M8 digital microscope (Precipoint), 100× oil immersion; Romanowsky-type stain; peripheral blood smear.
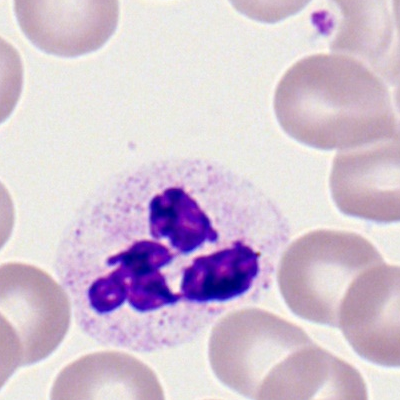 Q: What is shown here?
A: A segmented neutrophil.